Bone marrow aspirate smear — 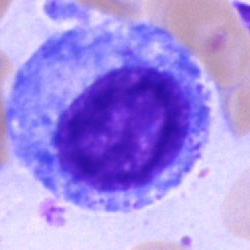 Specimen: bone marrow aspirate smear.
Morphological class: promyelocyte.